Bone marrow aspirate smear.
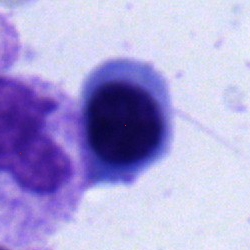Normoblast.